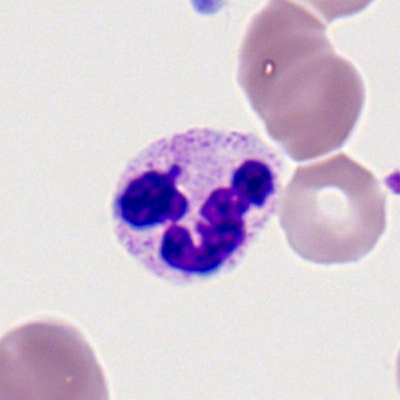

Peripheral blood smear showing a neutrophil (segmented).